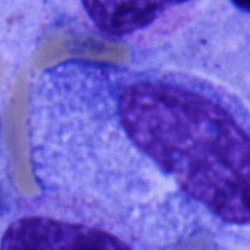

Classification = progranulocyte.